Bone marrow smear.
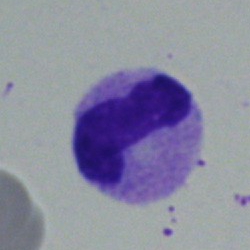

{"cell_type": "neutrophil (band)", "lineage": "myeloid"}